250 by 250 pixels · bone marrow aspirate smear.
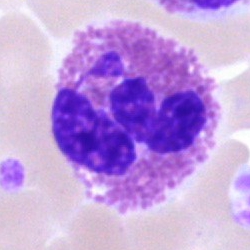
Morphology consistent with an eosinophil.